Bone marrow smear — 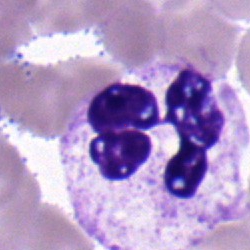
Morphological class — polymorphonuclear neutrophil.